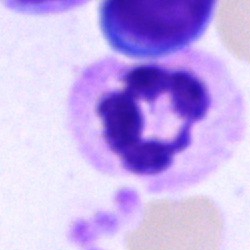 Specimen: bone marrow smear.
Classification: neutrophil (segmented).